Bone marrow aspirate smear; 40× objective, oil immersion:
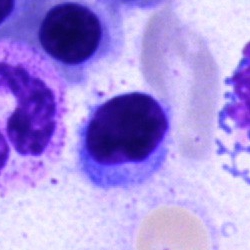

Cell type — nucleated red blood cell.